Image size 250×250. Bone marrow aspirate smear
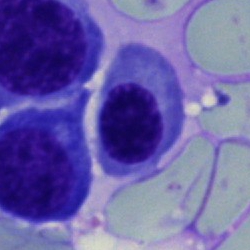 Cell at the center identified as an erythroblast.